May-Grünwald-Giemsa/Pappenheim stain · bone marrow smear · brightfield, 40× oil-immersion objective: 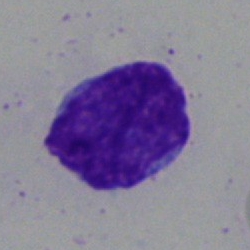 The cell shown is a lymphocyte.